Bone marrow smear. Brightfield, 40× oil-immersion objective — 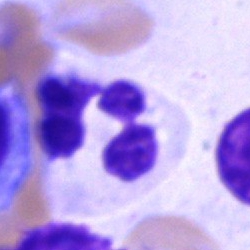

Classification: segmented neutrophil.